Bone marrow smear · 250×250: 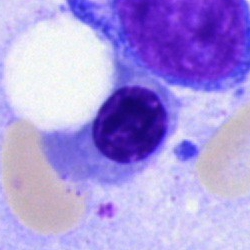 Q: What is shown here?
A: It is an erythroblast.